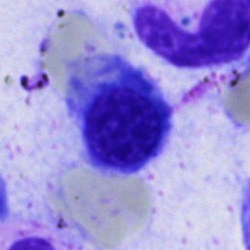

Q: Identify the cell.
A: This is a normoblast.